Bone marrow aspirate smear. Field centered on one cell: 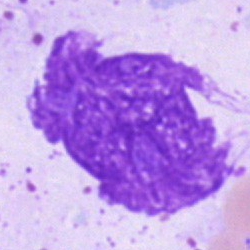The cell shown is an artefact.